Bone marrow aspirate smear.
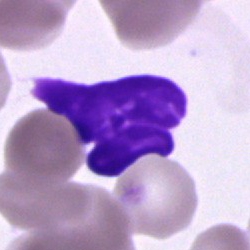 Unidentifiable cell.